Bone marrow aspirate smear · 250×250 px — 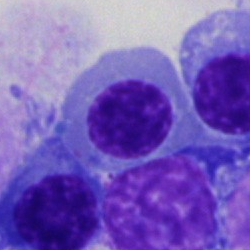Cell at the center identified as an erythroblast.